Bone marrow aspirate smear · field centered on one cell · 40× oil immersion.
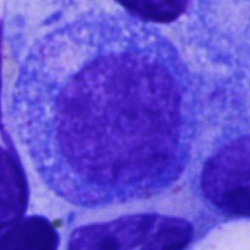 {"cell_type": "promyelocyte", "lineage": "myeloid"}